Bone marrow smear · May-Grünwald-Giemsa/Pappenheim stain: 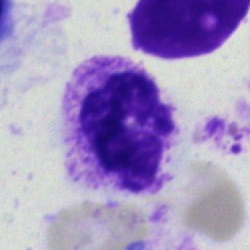

Morphological class — neutrophil (segmented).